Bone marrow smear: 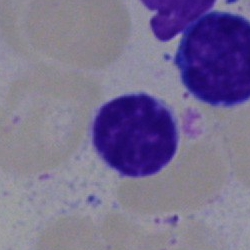

Morphological class: lymphocyte.